Cell of interest centered in the field · bone marrow smear · MGG-stained.
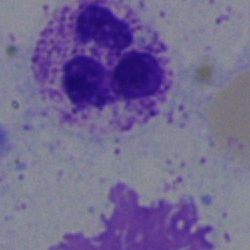

Specimen: bone marrow smear.
Classification: segmented neutrophil.